Cropped around one cell; bone marrow smear — 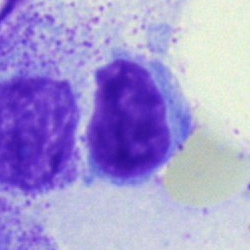 Cell: lymphocyte.